Bone marrow smear; single-cell crop; brightfield microscopy, 40× oil immersion.
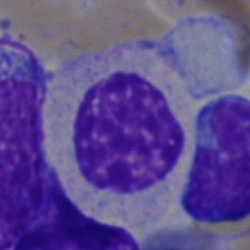Specimen: bone marrow aspirate smear.
Cell type: myelocyte.
Lineage: myeloid.